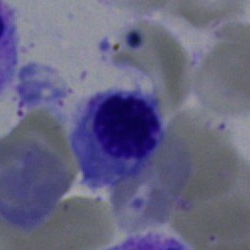Q: What cell is this?
A: Normoblast.